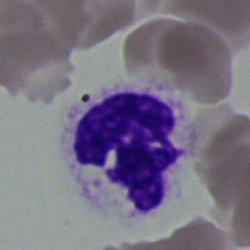

The cell is segmented neutrophil.